250×250 px · bone marrow aspirate smear · MGG-stained — 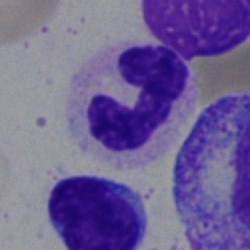A polymorphonuclear neutrophil.